Bone marrow smear:
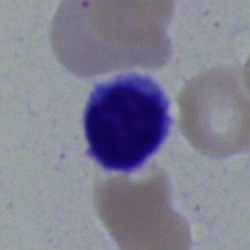
Lymphocyte.